Bone marrow aspirate smear: 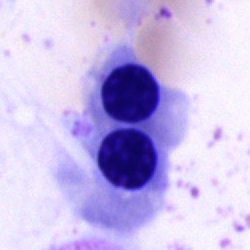

Showing an erythroblast.